Bone marrow aspirate smear
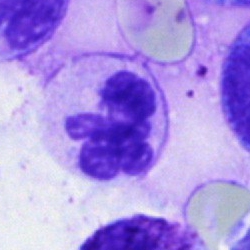 Classification — neutrophil (segmented).